Bone marrow smear — 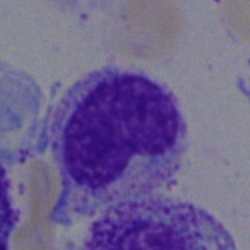

Q: What is shown here?
A: A metamyelocyte.